Bone marrow smear: 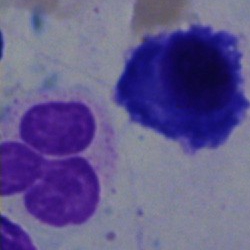

Classification: plasma cell.